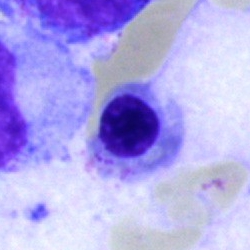
Cell: nucleated red cell.